Bone marrow smear — 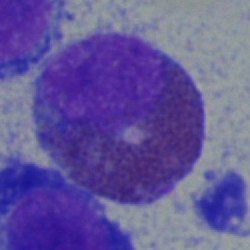

Morphology consistent with an eosinophilic granulocyte.